Peripheral blood smear. MGG-stained.
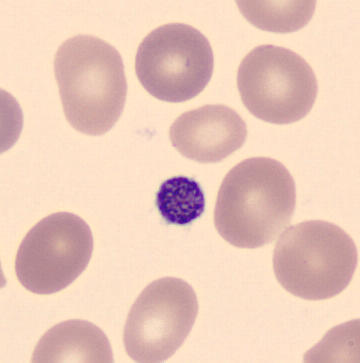

Morphology consistent with a platelet (thrombocyte).